Bone marrow smear.
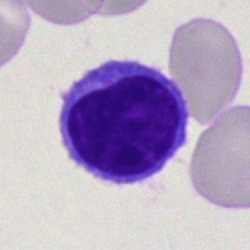

This is a lymphocyte.